Bone marrow aspirate smear.
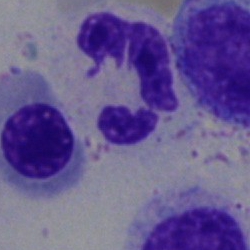

Segmented neutrophil.